Bone marrow aspirate smear — 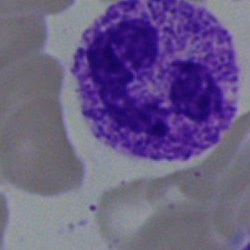
Q: What is shown here?
A: It is a polymorphonuclear neutrophil.